250 by 250 pixels; 40× oil immersion; bone marrow aspirate smear: 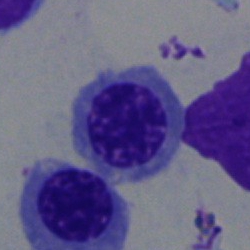 Nucleated red blood cell.